250 by 250 pixels · bone marrow smear.
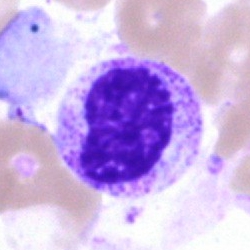

The cell is myelocyte.